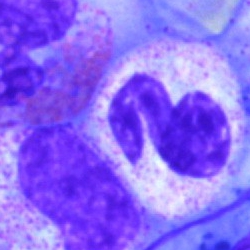 Cell: neutrophil (segmented).